Bone marrow aspirate smear. Pappenheim-stained. Cell of interest centered in the field:
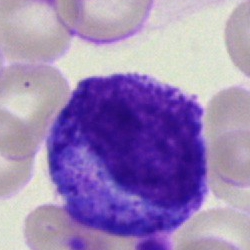
Myelocyte.